Bone marrow smear; 40× oil immersion — 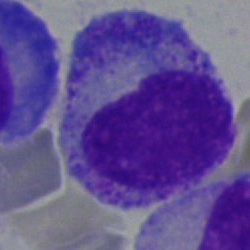
The morphological class is myelocyte.